Image size 250×250. Bone marrow smear. Pappenheim-stained — 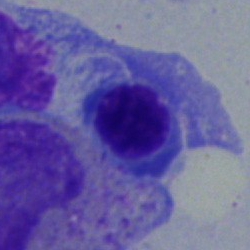Q: What is shown here?
A: A normoblast.